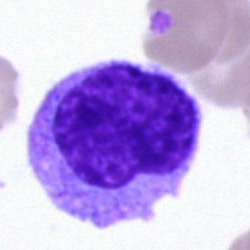 Q: What is shown here?
A: Monocyte.